Romanowsky-stained. Single-cell crop. Peripheral blood smear — 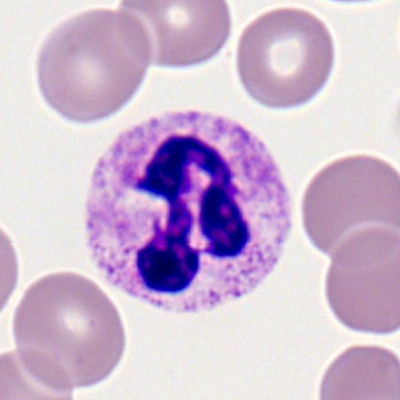Cell at the center identified as a segmented neutrophil.